Bone marrow aspirate smear. 40× oil immersion:
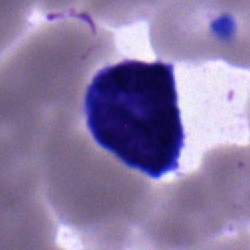

Morphology consistent with a blast.